Bone marrow aspirate smear; May-Grünwald-Giemsa/Pappenheim stain.
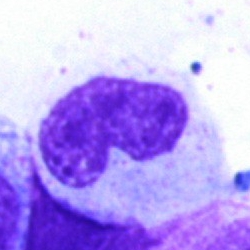
Metamyelocyte.